40× objective, oil immersion; bone marrow smear: 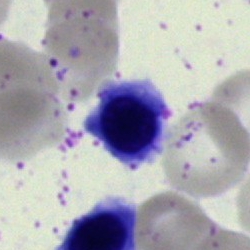

Specimen: bone marrow smear.
Cell type: erythroblast.
Lineage: erythroid.